Peripheral blood smear.
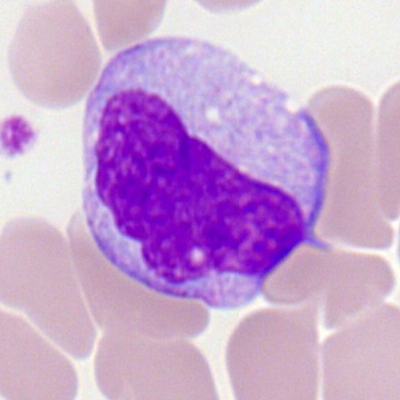 A monocyte.